Bone marrow aspirate smear · May-Grünwald-Giemsa/Pappenheim stain.
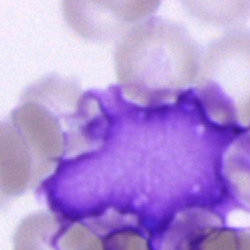 This is an artifact.